Bone marrow aspirate smear — 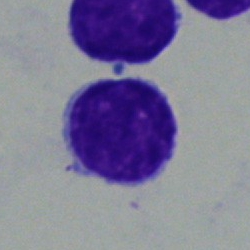
Q: Which cell type is shown here?
A: It is a lymphocyte.